Bone marrow smear:
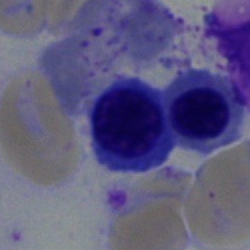Showing a nucleated red blood cell.